Bone marrow smear; cell of interest centered in the field — 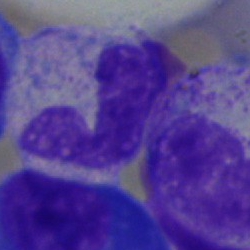 Impression → stab cell.